Bone marrow aspirate smear · May-Grünwald-Giemsa/Pappenheim stain:
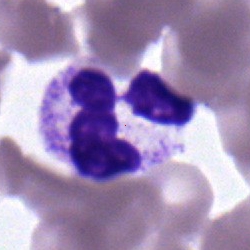
Morphology consistent with a neutrophil (segmented).